Bone marrow smear
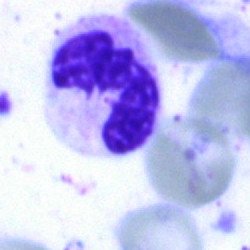 Q: What is the morphological classification of this cell?
A: Neutrophil (segmented).